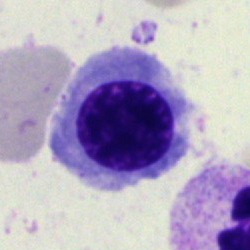 Specimen: bone marrow smear.
Cell type: erythroblast.
Lineage: erythroid.